Bone marrow smear. 40× oil immersion:
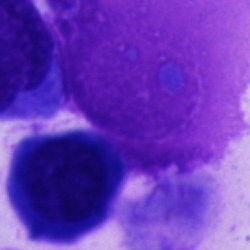 Showing an artefact.